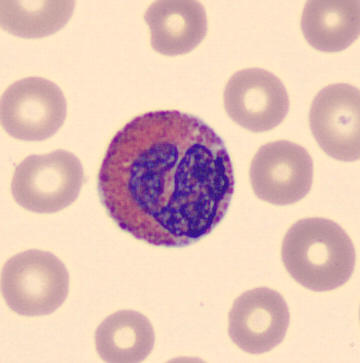

Peripheral blood film · MGG-stained.

Q: Which cell type is shown here?
A: Eosinophil.